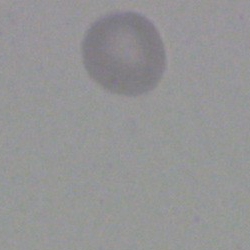 Q: What is shown here?
A: An artifact.